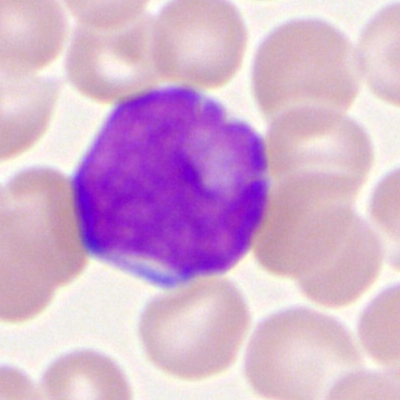Showing a myeloblast.